Bone marrow smear: 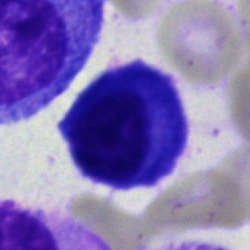

Q: What type of cell is this?
A: A plasma cell.